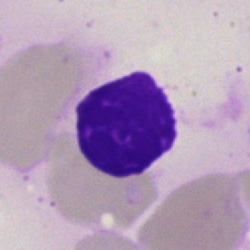 Classification = artefact.